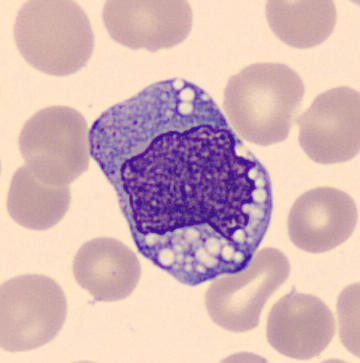
Preparation: Peripheral blood smear.
Morphology consistent with a monocyte.